Bone marrow aspirate smear. Cell of interest centered in the field
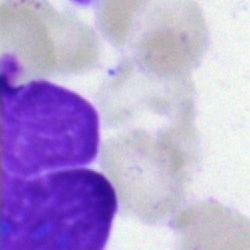Showing an artifact.